Bone marrow smear: 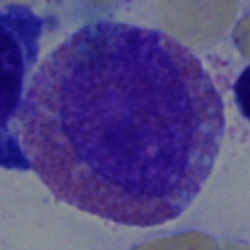 Eosinophilic granulocyte.